Cell of interest centered in the field. Bone marrow smear
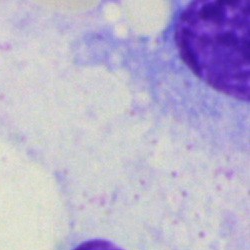 Classification — artefact.